Peripheral blood smear — 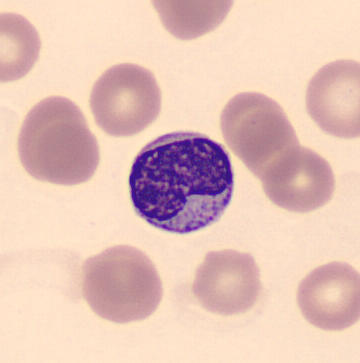 The cell is metamyelocyte.